Bone marrow aspirate smear; 250×250 px — 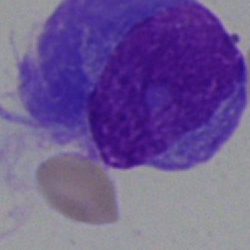

Showing a plasmacyte.